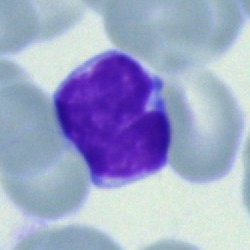 Cell type — lymphocyte.